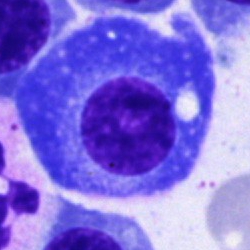

Cell type — plasmacyte.